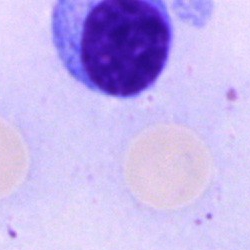
Lymphocyte.